Peripheral blood smear: 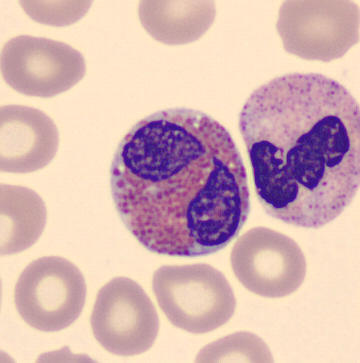
The cell is eosinophilic granulocyte.